250 by 250 pixels. MGG-stained. Bone marrow smear.
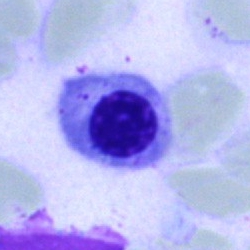

Q: What is the morphological classification of this cell?
A: It is a normoblast.